Bone marrow aspirate smear; May-Grünwald-Giemsa stain:
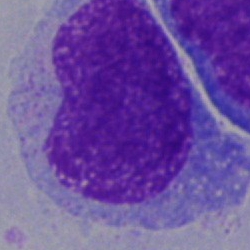
Morphological class: blast.